Bone marrow aspirate smear: 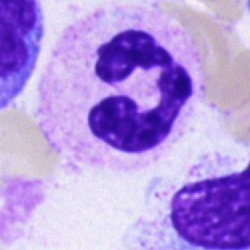
A polymorphonuclear neutrophil.